Bone marrow aspirate smear. Field centered on one cell. MGG-stained.
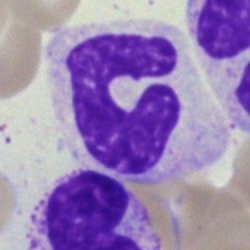
Q: What is shown here?
A: Band-form neutrophil.